Bone marrow smear — 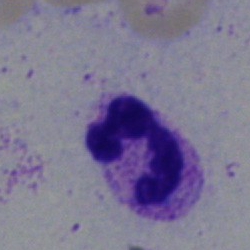Q: Identify the cell.
A: A neutrophil (segmented).